Bone marrow aspirate smear · May-Grünwald-Giemsa/Pappenheim stain:
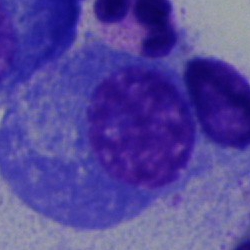

Classification = plasma cell.